Bone marrow smear; MGG-stained — 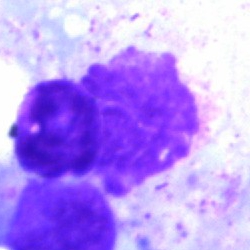 Showing an artefact.